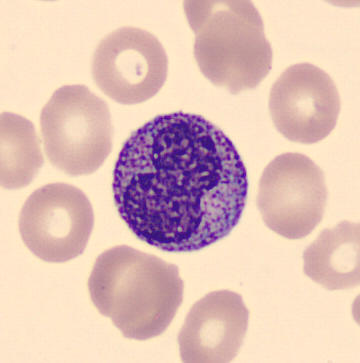 Specimen: peripheral blood smear.
Cell type: myelocyte.
Lineage: myeloid.

Acquisition: Cropped around one cell.